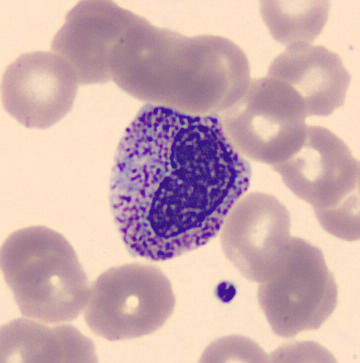
A metamyelocyte.